Cell of interest centered in the field · Pappenheim-stained · bone marrow aspirate smear
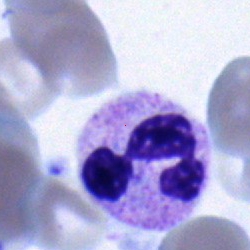The cell shown is a segmented neutrophil.